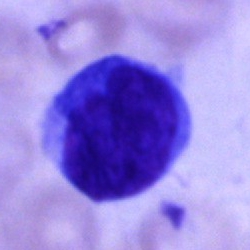
Morphology consistent with a blast.